100× oil immersion, 14.14 px/µm; peripheral blood film
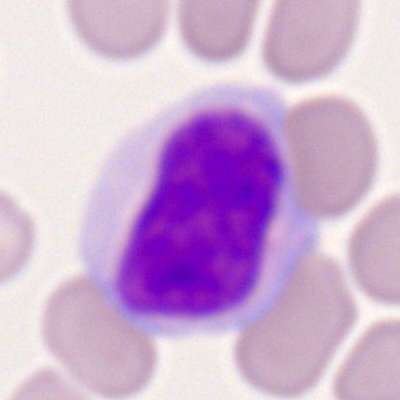 Specimen: peripheral blood film.
Cell type: lymphocyte.
Lineage: lymphoid.